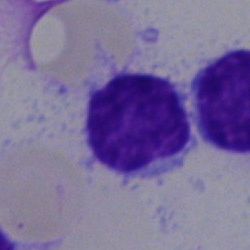Q: What type of cell is this?
A: Lymphocyte.